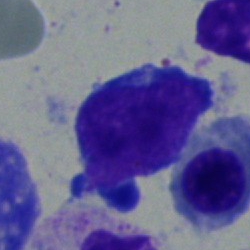
Bone marrow aspirate smear, cell at the center — erythroblast.